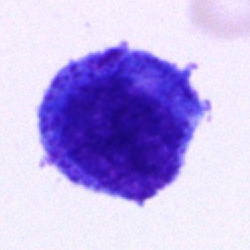
Cell: progranulocyte.